Bone marrow smear; May-Grünwald-Giemsa/Pappenheim stain
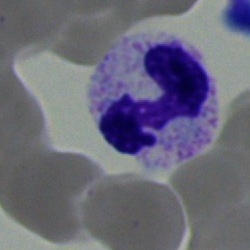

Cell type — segmented neutrophil.